Single-cell crop; bone marrow aspirate smear.
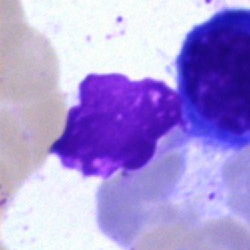The cell shown is an artifact.